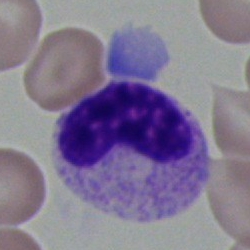

Q: What cell is this?
A: This is a band-form neutrophil.